Bone marrow aspirate smear; MGG-stained: 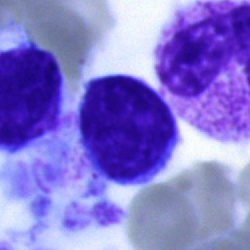Showing a lymphocyte.